Bone marrow aspirate smear. Brightfield microscopy, 40× oil immersion: 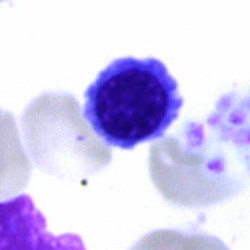 Cell type — normoblast.